Bone marrow smear.
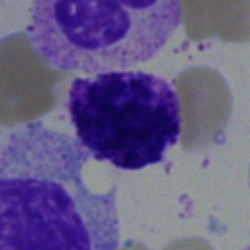 {"cell_type": "basophilic granulocyte"}